Bone marrow aspirate smear
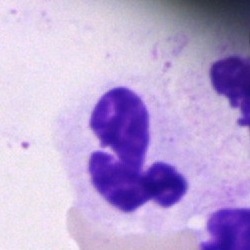 Cell at the center identified as a polymorphonuclear neutrophil.